Bone marrow smear
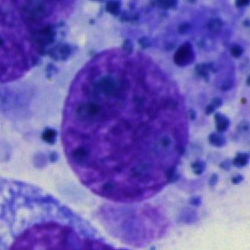
Classification: cell not matching the other categories.